Bone marrow aspirate smear; MGG-stained — 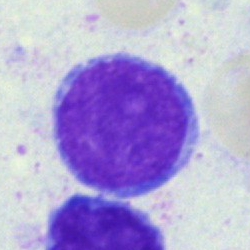Blast.